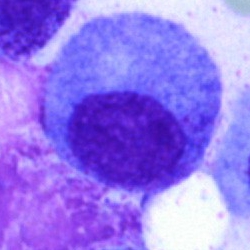 {"cell_type": "promyelocyte", "lineage": "myeloid"}